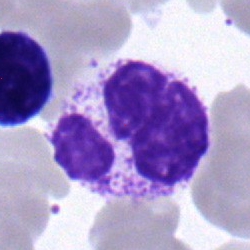 Classification — polymorphonuclear neutrophil.